Bone marrow smear: 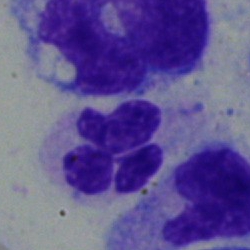 Specimen: bone marrow aspirate smear.
Morphological class: neutrophil (segmented).